250 by 250 pixels · cropped around one cell · bone marrow smear
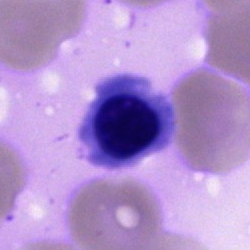Q: What is the morphological classification of this cell?
A: It is a nucleated red blood cell.